250×250 px. Bone marrow aspirate smear:
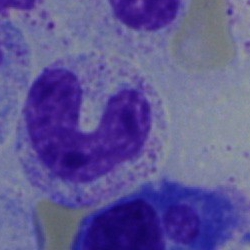 The classification is stab cell.